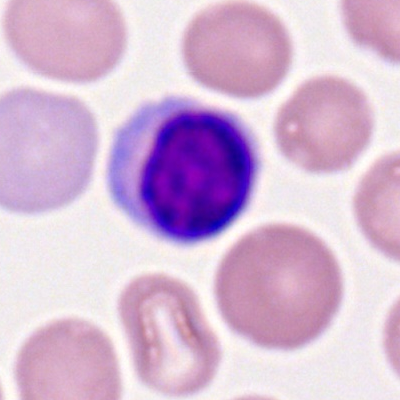

{"cell_type": "typical lymphocyte"}